250 by 250 pixels. May-Grünwald-Giemsa stain. Bone marrow aspirate smear: 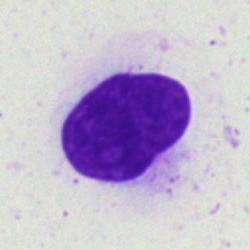 Morphological class — artifact.